Bone marrow aspirate smear
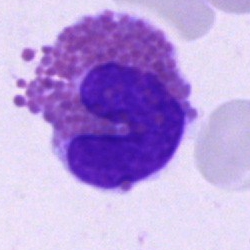 This is an eosinophilic granulocyte.